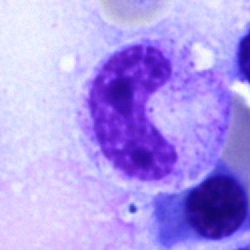The cell shown is a band-form neutrophil.